Peripheral blood smear: 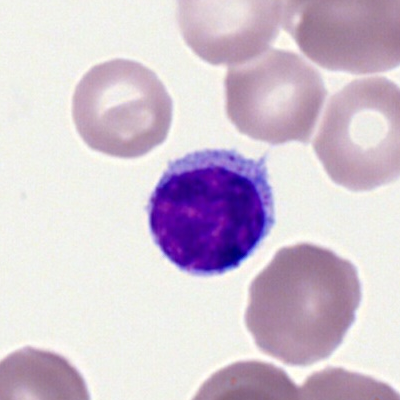

Specimen: peripheral blood film.
Cell type: lymphocyte.
Lineage: lymphoid.